Bone marrow smear; MGG-stained — 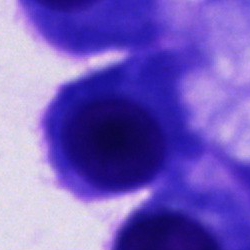

Other cell.